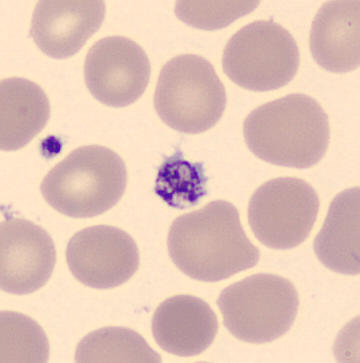Image: Peripheral blood film.
Q: What is this?
A: It is a thrombocyte.